Bone marrow smear.
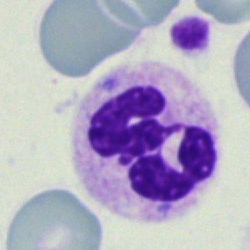

Classification — segmented neutrophil.